Bone marrow aspirate smear.
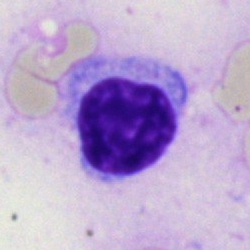 This is a lymphocyte.